Bone marrow smear.
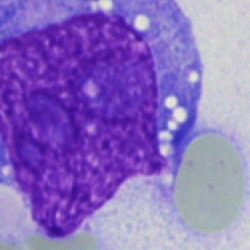

Impression — artifact.